Bone marrow smear
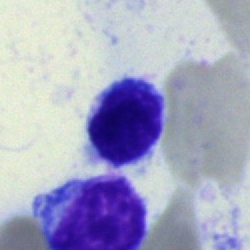Cell at the center identified as a lymphocyte.